Bone marrow smear. 250×250.
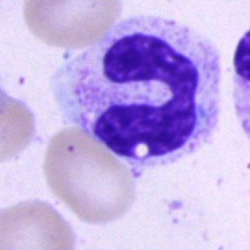 Specimen: bone marrow aspirate smear.
Cell: band-form neutrophil.